Peripheral blood film; cropped around one cell.
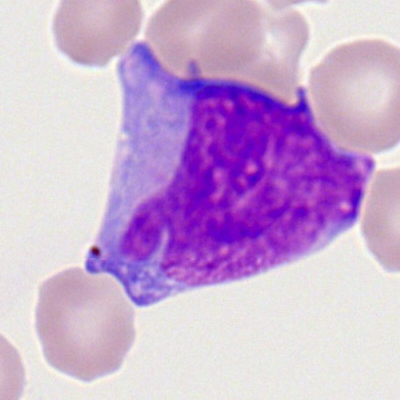
This is a myeloblast.